Bone marrow aspirate smear
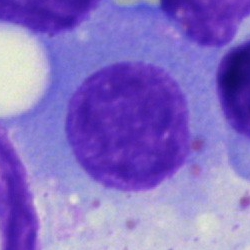
Cell at the center identified as a plasmacyte.